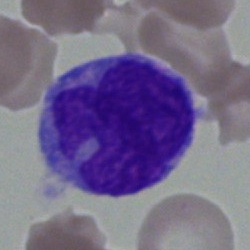Specimen: bone marrow aspirate smear.
Morphological class: monocyte.
Lineage: myeloid.